Bone marrow smear; cell of interest centered in the field; Pappenheim-stained:
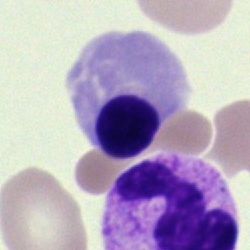

The cell shown is an erythroblast.